Bone marrow aspirate smear — 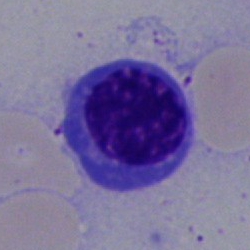 Showing a normoblast.